MGG-stained · bone marrow smear.
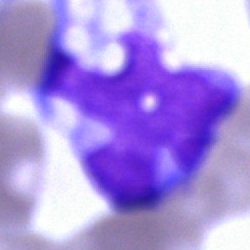

Q: What is the morphological classification of this cell?
A: A monocyte.